May-Grünwald-Giemsa stain. Bone marrow smear. 40× oil immersion — 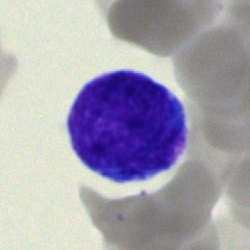

Classification: lymphocyte.